Bone marrow aspirate smear: 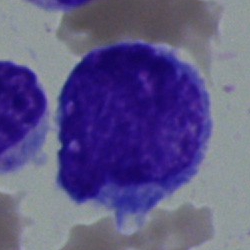
The morphological class is blast cell.